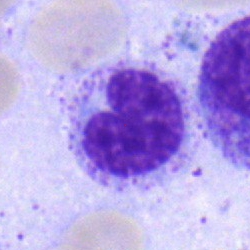 Morphology consistent with a stab cell.